Field centered on one cell · bone marrow smear: 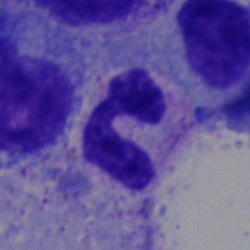

Morphological class — neutrophil (segmented).